Bone marrow aspirate smear:
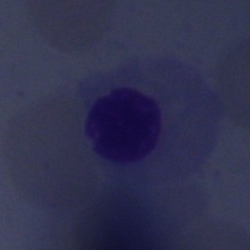
Morphology consistent with a nucleated red cell.